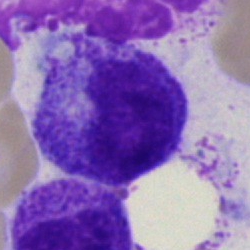 Classification = promyelocyte.